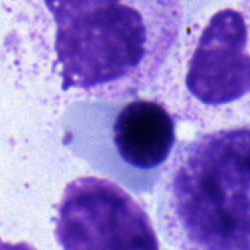 Showing a nucleated red blood cell.